Bone marrow smear: 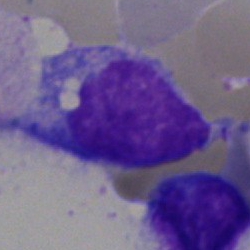
The morphological class is lymphocyte.